Bone marrow aspirate smear · cropped around one cell
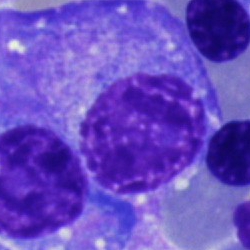
Specimen: bone marrow smear.
Classification: plasma cell.